Bone marrow aspirate smear: 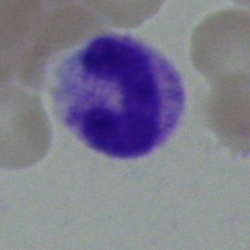
Morphology — band neutrophil.